Bone marrow smear:
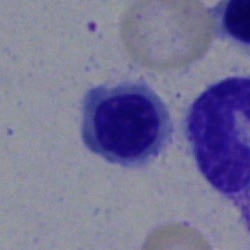A nucleated red cell.